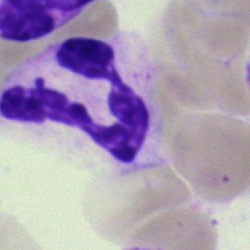The cell shown is a neutrophil (segmented).